Single-cell crop · bone marrow smear — 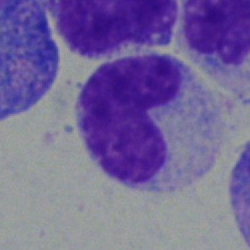 Cell — band-form neutrophil.